Bone marrow smear — 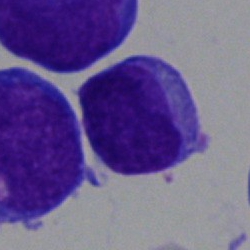 Q: What type of cell is this?
A: Blast.